Bone marrow smear.
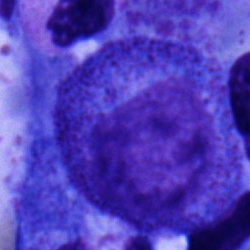

This is a progranulocyte.